May-Grünwald-Giemsa/Pappenheim stain. Bone marrow smear:
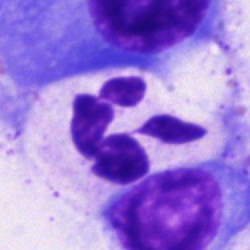
The morphological class is neutrophil (segmented).